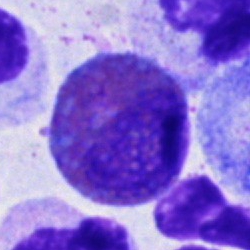
Specimen: bone marrow aspirate smear.
Cell: eosinophilic granulocyte.
Lineage: myeloid.